40× oil immersion; Pappenheim-stained; bone marrow smear.
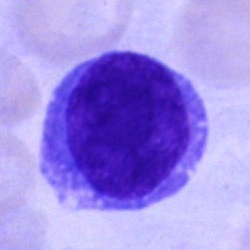 The cell shown is a blast.